Bone marrow smear.
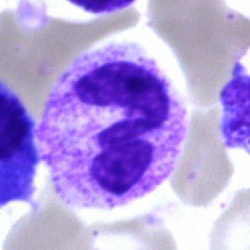
Morphology consistent with a neutrophil (segmented).